Bone marrow aspirate smear: 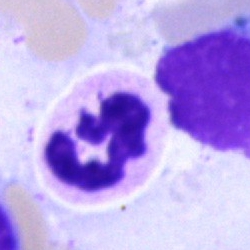
Q: Identify the cell.
A: This is a neutrophil (segmented).